Bone marrow aspirate smear:
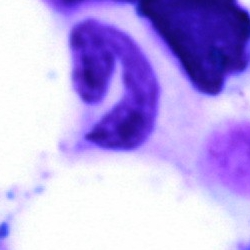

Morphology → polymorphonuclear neutrophil.